Image size 250×250; bone marrow aspirate smear — 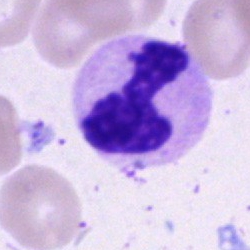Impression → segmented neutrophil.